40× oil immersion. Bone marrow aspirate smear.
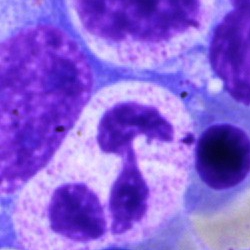 Morphology consistent with a neutrophil (segmented).